Single-cell crop · peripheral blood smear
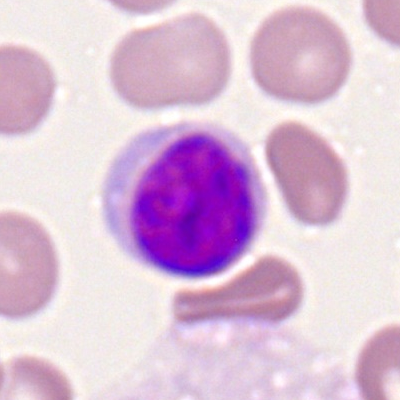
Specimen: peripheral blood smear.
Cell: typical lymphocyte.